Bone marrow smear: 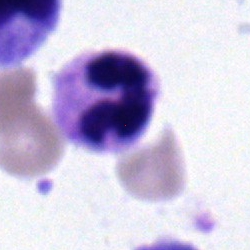
Segmented neutrophil.